Peripheral blood film — 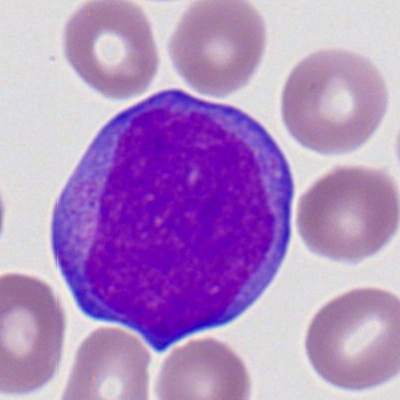
The cell type is myeloblast.